Bone marrow smear.
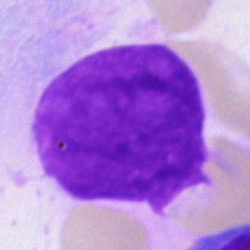

Specimen: bone marrow smear.
Morphological class: artefact.